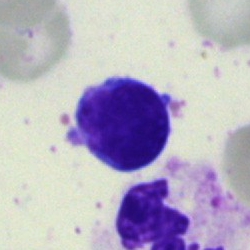

A lymphocyte.